Bone marrow smear · field centered on one cell — 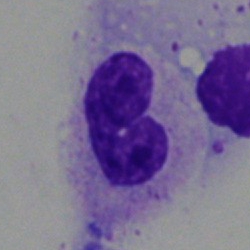

This is a polymorphonuclear neutrophil.